Bone marrow aspirate smear. Image size 250×250 — 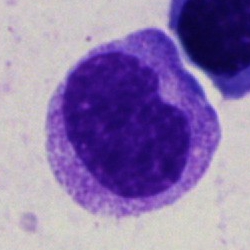

Morphology — metamyelocyte.